Bone marrow aspirate smear
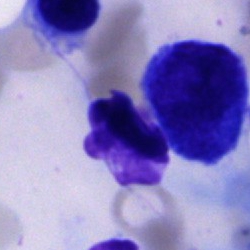Q: What is shown here?
A: It is an artefact.